250 by 250 pixels. Bone marrow smear: 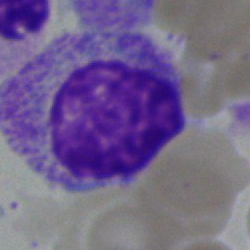
Specimen: bone marrow smear.
Cell: myelocyte.
Lineage: myeloid.